May-Grünwald-Giemsa stain; bone marrow smear — 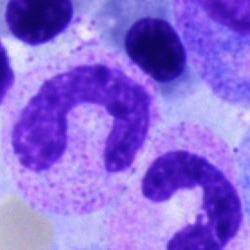 Cell type = band neutrophil.